Single-cell crop. Bone marrow smear — 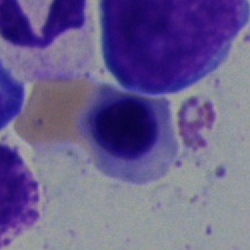 Q: What is shown here?
A: Nucleated red blood cell.